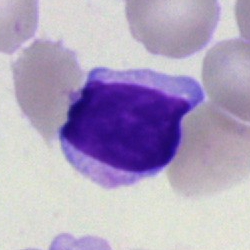

Morphological class = lymphocyte.